May-Grünwald-Giemsa stain; bone marrow smear: 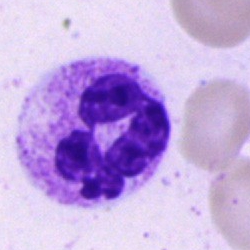Q: What is the morphological classification of this cell?
A: It is a polymorphonuclear neutrophil.